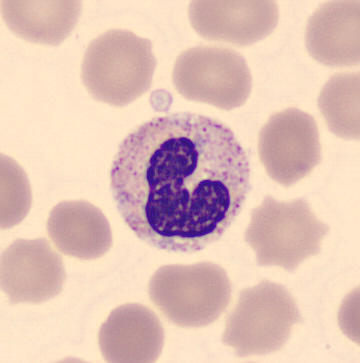 Preparation: Peripheral blood smear.
Morphology consistent with a stab cell.